Bone marrow smear. Brightfield microscopy, 40× oil immersion. May-Grünwald-Giemsa/Pappenheim stain: 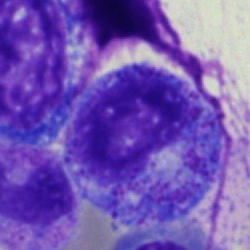 Promyelocyte.